Bone marrow aspirate smear · May-Grünwald-Giemsa stain.
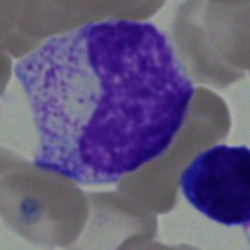

Impression — metamyelocyte.